Peripheral blood film.
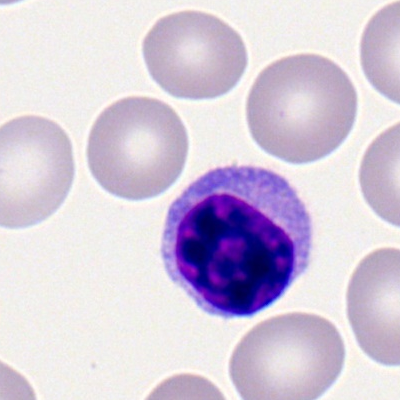
{"cell_type": "lymphocyte", "lineage": "lymphoid"}